Bone marrow aspirate smear:
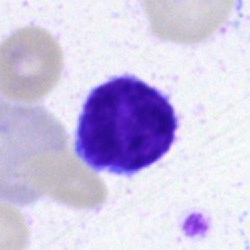Q: Which cell type is shown here?
A: Lymphocyte.